Bone marrow aspirate smear; cropped around one cell:
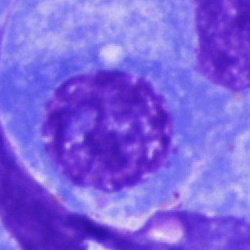Morphological class: plasma cell.